Bone marrow smear
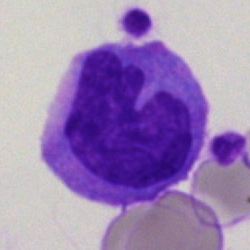 Impression → monocyte.